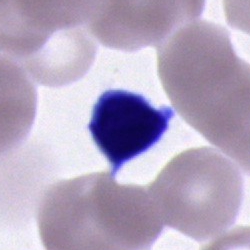

Morphological class — lymphocyte.